40× oil immersion; bone marrow aspirate smear; field centered on one cell — 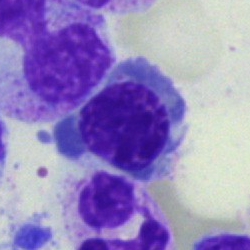
Q: Identify the cell.
A: This is a nucleated red cell.